Bone marrow smear — 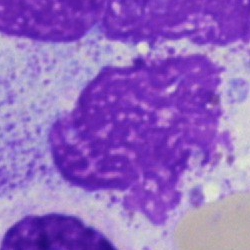 Morphology consistent with an artefact.